Bone marrow smear:
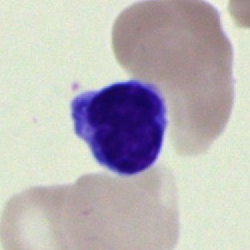
Morphology → lymphocyte.